Bone marrow aspirate smear.
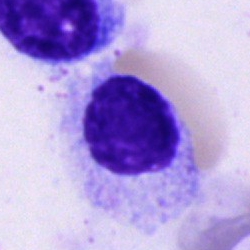
Morphology → unidentifiable cell.